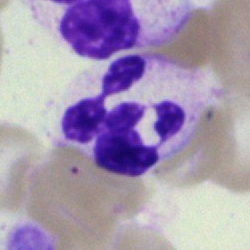 Classification — segmented neutrophil.